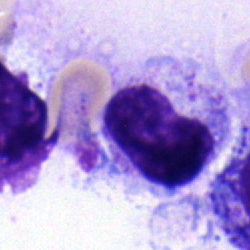 Morphology consistent with a metamyelocyte.